Bone marrow smear; single-cell crop: 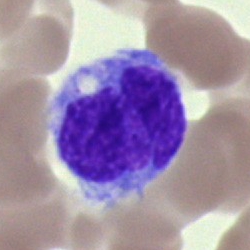
The morphological class is monocyte.